Peripheral blood smear — 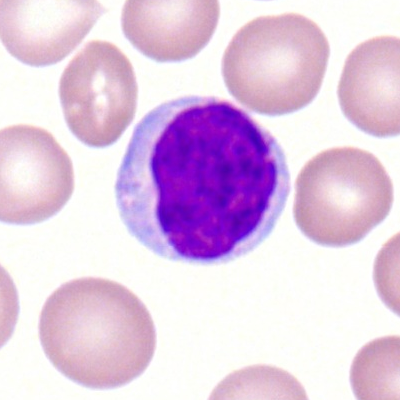{"cell_type": "typical lymphocyte"}